May-Grünwald-Giemsa stain · bone marrow smear · image size 250×250:
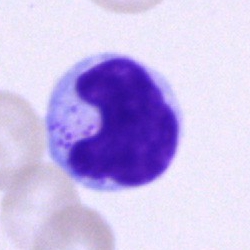 The cell shown is a lymphocyte.